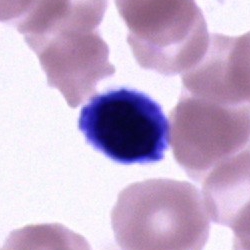 Q: Identify the cell.
A: An unidentifiable cell.